Brightfield, 40× oil-immersion objective; bone marrow aspirate smear
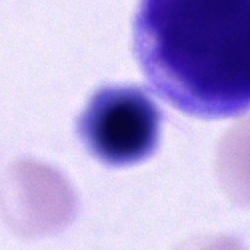
An unidentifiable cell.